Pappenheim-stained · 250×250 · bone marrow aspirate smear: 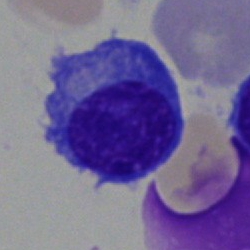 This is a plasmacyte.